Bone marrow smear. 250 by 250 pixels. Cropped around one cell:
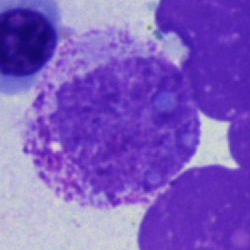 An artefact.